Bone marrow smear
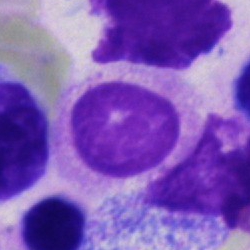
Q: What is shown here?
A: An artifact.